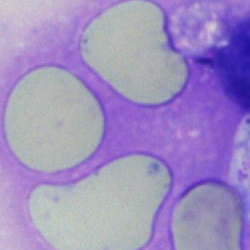

Q: What is shown here?
A: This is an artifact.